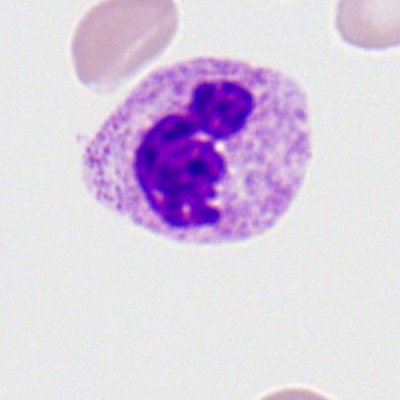{"cell_type": "segmented neutrophil", "lineage": "myeloid"}